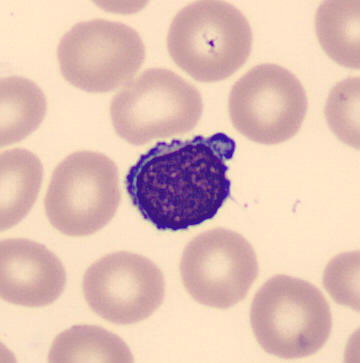 {"cell_type": "lymphocyte", "lineage": "lymphoid"}

Preparation: Peripheral blood smear · 360×363 px.